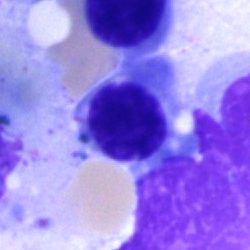Morphology consistent with a nucleated red blood cell.